Bone marrow smear · cropped around one cell
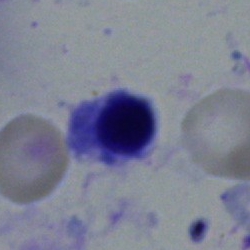{"cell_type": "erythroblast", "lineage": "erythroid"}